Bone marrow smear — 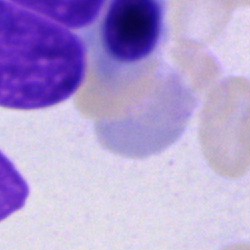Impression — unidentifiable cell.